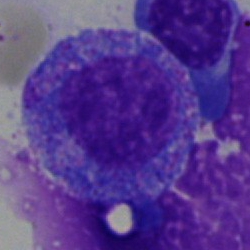

Impression — promyelocyte.